Peripheral blood smear — 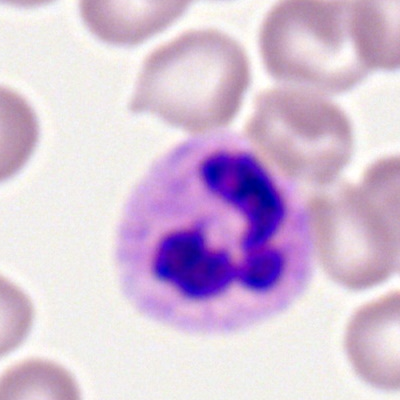This is a neutrophil (segmented).